Bone marrow aspirate smear — 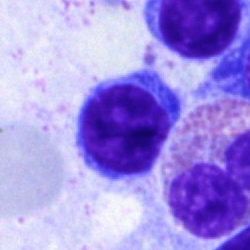 Impression — lymphocyte.